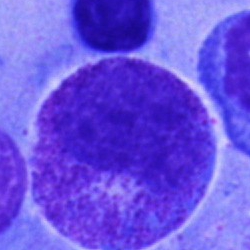 Cell at the center identified as a promyelocyte.